Peripheral blood smear
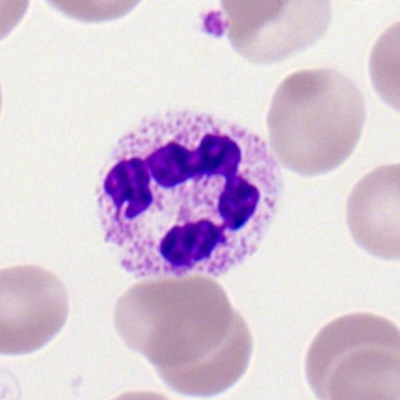Showing a neutrophil (segmented).